Bone marrow smear. MGG-stained.
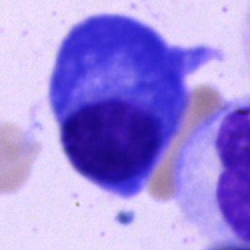This is a plasmacyte.